Field centered on one cell · bone marrow smear: 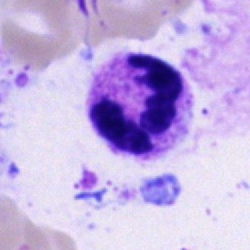 The cell shown is a neutrophil (segmented).